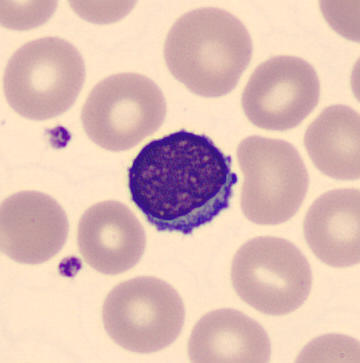Specimen: peripheral blood smear.
Classification: lymphocyte.